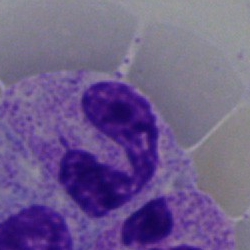

Q: What is shown here?
A: A polymorphonuclear neutrophil.